Bone marrow smear
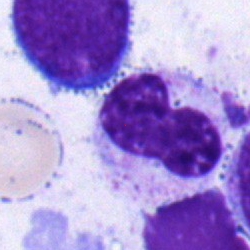Specimen: bone marrow smear.
Cell type: neutrophil (band).
Lineage: myeloid.